Bone marrow smear — 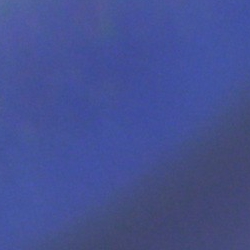Cell: artefact.